Bone marrow smear
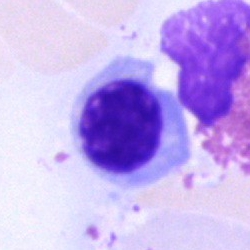
Morphology — erythroblast.